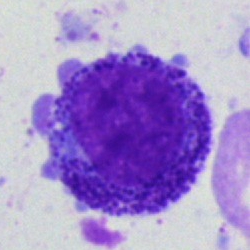

{"cell_type": "progranulocyte", "lineage": "myeloid"}